Bone marrow aspirate smear: 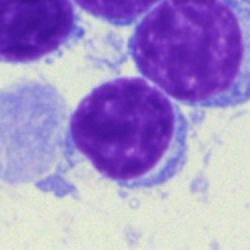
Q: What is shown here?
A: This is a lymphocyte.